May-Grünwald-Giemsa/Pappenheim stain. Bone marrow aspirate smear. 250 by 250 pixels — 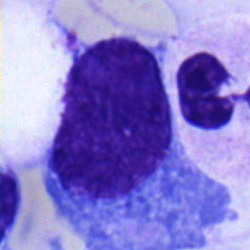 Cell at the center identified as a promyelocyte.